Bone marrow aspirate smear. Single-cell crop. 250×250 px:
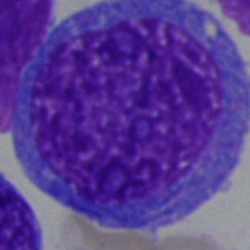
Morphology → blast.